Peripheral blood smear — 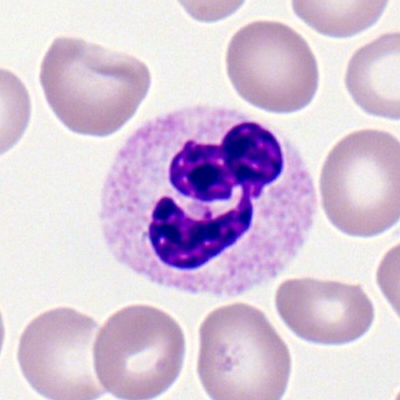Classification: segmented neutrophil.